Bone marrow smear: 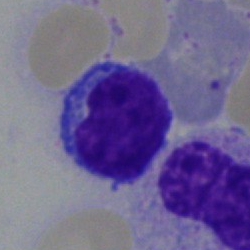

The cell type is lymphocyte.